Bone marrow smear.
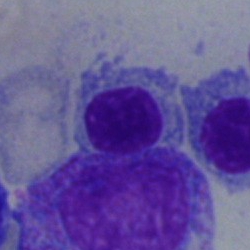 Morphological class: nucleated red blood cell.